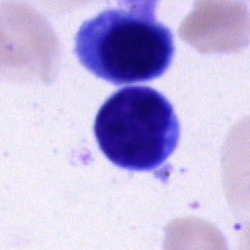

Impression → lymphocyte.